Bone marrow aspirate smear.
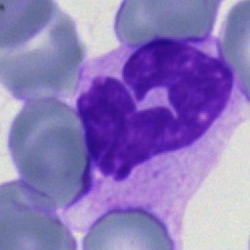 A segmented neutrophil.